Bone marrow aspirate smear. 40× oil immersion:
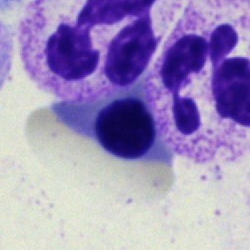 An erythroblast.